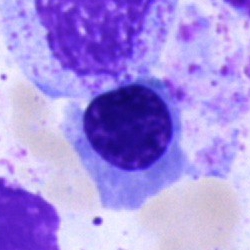{"cell_type": "erythroblast", "lineage": "erythroid"}